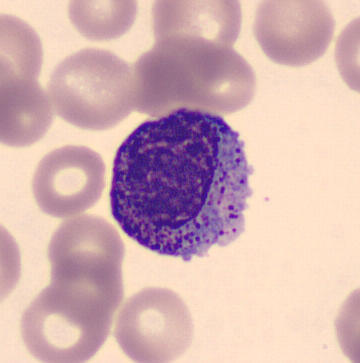

Acquisition: Peripheral blood film. {"cell_type": "promyelocyte"}